Bone marrow aspirate smear; single-cell crop — 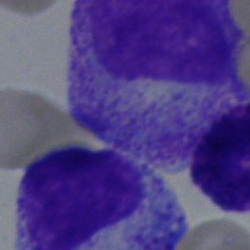
Cell at the center identified as a band neutrophil.